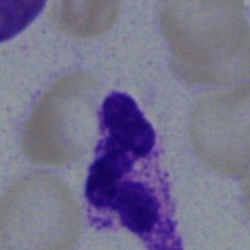 Specimen: bone marrow aspirate smear.
Cell: polymorphonuclear neutrophil.
Lineage: myeloid.